Bone marrow smear. Brightfield, 40× oil-immersion objective: 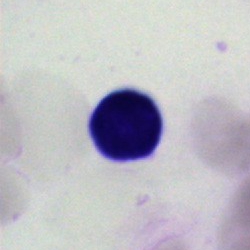 An artifact.